Brightfield, 40× oil-immersion objective; bone marrow aspirate smear.
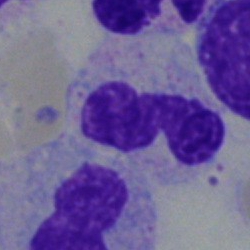 Q: Identify the cell.
A: It is a neutrophil (band).